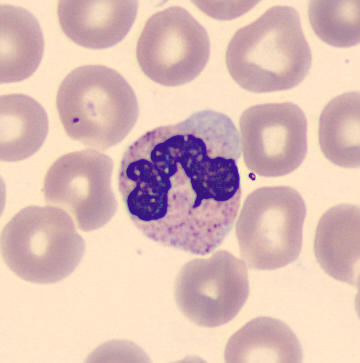 Q: What is this?
A: A segmented neutrophil. Peripheral blood smear.